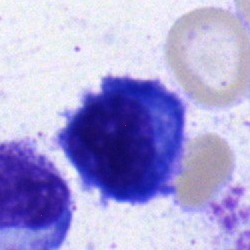 {"cell_type": "plasmacyte", "lineage": "lymphoid"}